Brightfield microscopy, 40× oil immersion. Bone marrow smear: 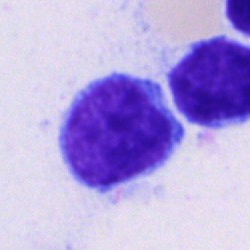Q: Which cell type is shown here?
A: A lymphocyte.